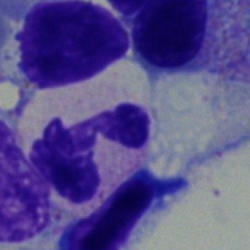
Q: Identify the cell.
A: Neutrophil (segmented).